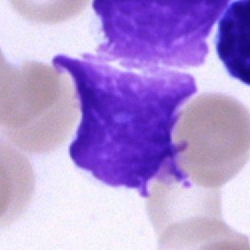
Showing an artifact.